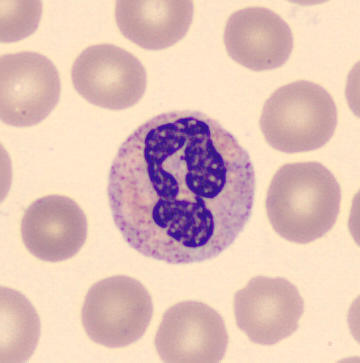Identified as a polymorphonuclear neutrophil. Peripheral blood smear.